Bone marrow smear: 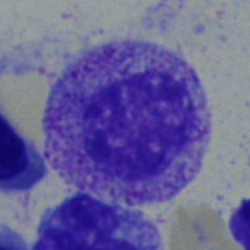
Cell at the center identified as a myelocyte.